Bone marrow aspirate smear: 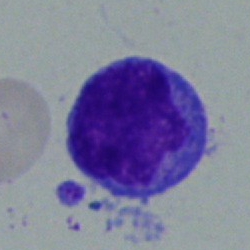 {"cell_type": "blast cell"}